Pappenheim-stained · bone marrow aspirate smear
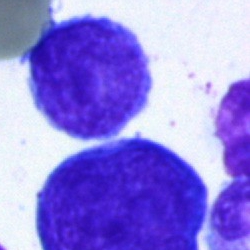 Classification = blast.